Bone marrow aspirate smear:
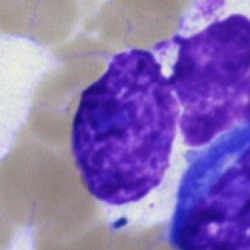

An artifact.